Bone marrow aspirate smear; 250 by 250 pixels; brightfield microscopy, 40× oil immersion:
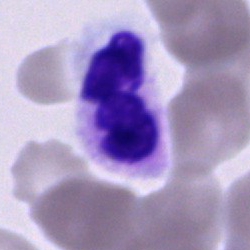

Cell type = neutrophil (segmented).